Image size 250×250 · bone marrow smear · single-cell crop
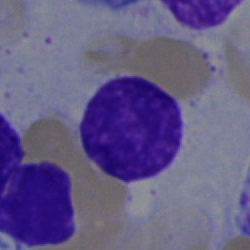 The cell shown is a lymphocyte.